Peripheral blood smear; 400×400; field centered on one cell — 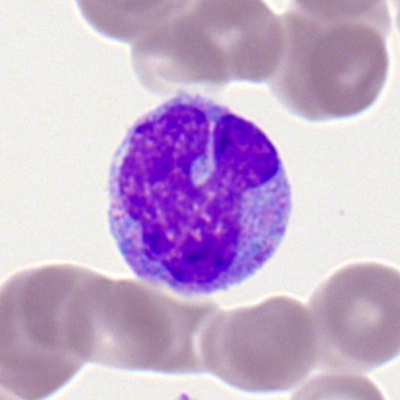 Q: Identify the cell.
A: It is a monocyte.